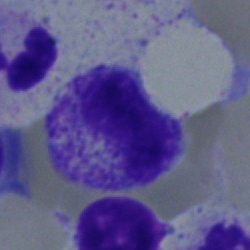A myelocyte.